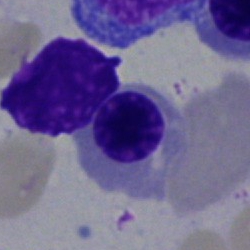 An erythroblast.